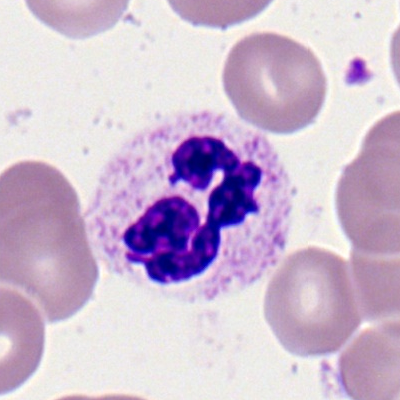
Peripheral blood smear showing a polymorphonuclear neutrophil.